Bone marrow smear; 250×250 px: 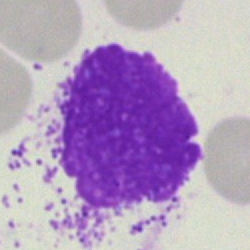 Cell at the center identified as an artefact.